Cell of interest centered in the field. Bone marrow aspirate smear:
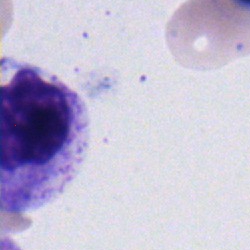
This is a neutrophil (segmented).